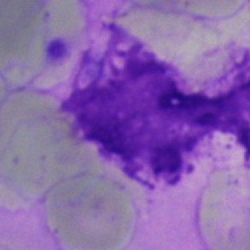 Q: What is shown here?
A: This is an artifact.